MGG stain; peripheral blood smear: 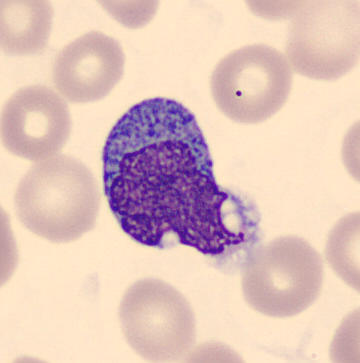 Impression — monocyte.